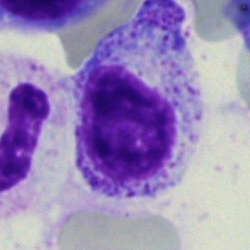

{"cell_type": "myelocyte"}